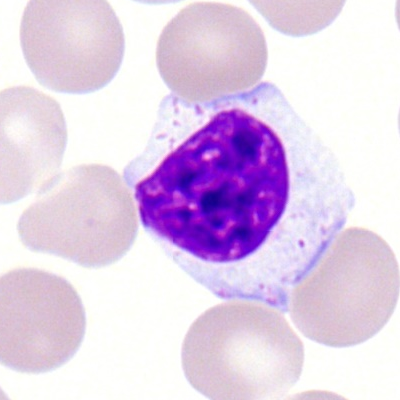 Classification: lymphocyte.